Bone marrow smear
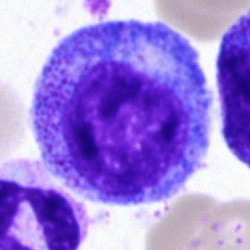

Cell type: promyelocyte.